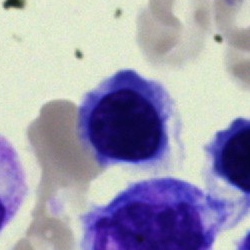
The cell is erythroblast.